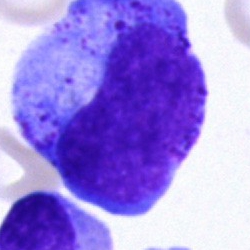Morphology — progranulocyte.